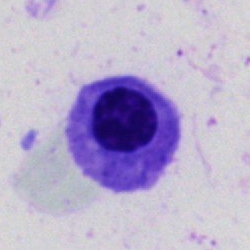
Morphological class — nucleated red cell.